MGG-stained · bone marrow smear:
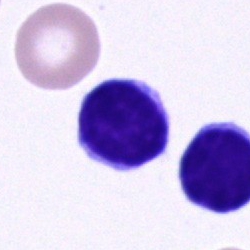
Cell at the center identified as a lymphocyte.